Romanowsky stain · peripheral blood smear: 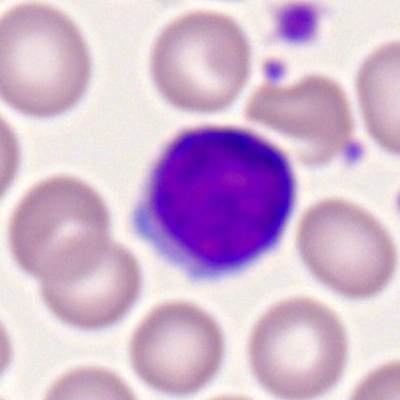
The cell type is typical lymphocyte.